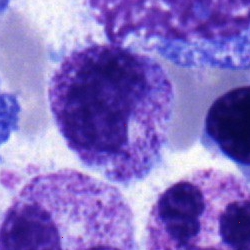
Bone marrow smear showing a myelocyte.